Bone marrow aspirate smear — 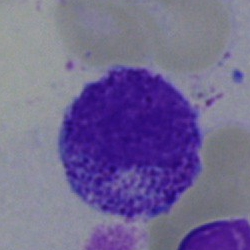
Specimen: bone marrow smear.
Classification: myelocyte.